Peripheral blood film:
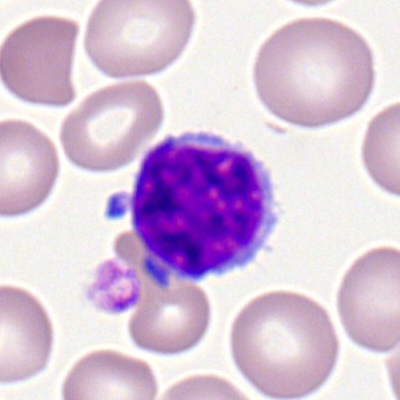Specimen: peripheral blood film.
Classification: typical lymphocyte.
Lineage: lymphoid.